Bone marrow smear:
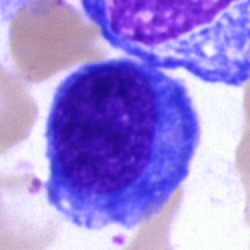{"cell_type": "erythroblast"}